Bone marrow aspirate smear.
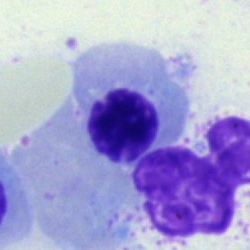
Cell type = nucleated red cell.